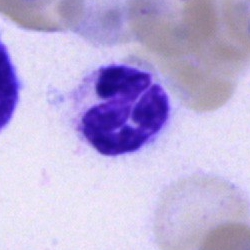The cell shown is a segmented neutrophil.